Bone marrow aspirate smear: 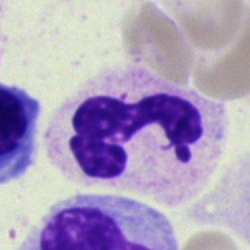 Morphology consistent with a polymorphonuclear neutrophil.